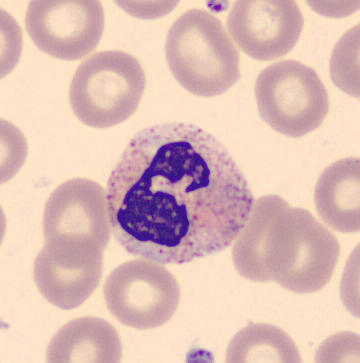 Preparation: Imaged on a CellaVision DM96 analyser. Peripheral blood film. MGG-stained.

The cell shown is a neutrophil (segmented).